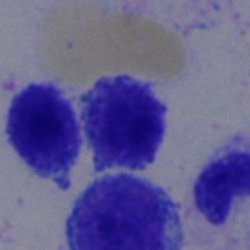 Q: What cell is this?
A: It is a lymphocyte.